May-Grünwald-Giemsa/Pappenheim stain; bone marrow aspirate smear
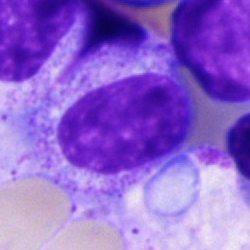
Specimen: bone marrow aspirate smear.
Cell: myelocyte.